Bone marrow smear — 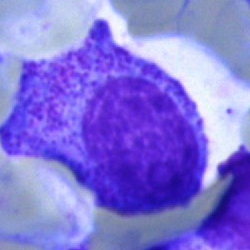 Morphology — myelocyte.